Bone marrow aspirate smear. 250×250 — 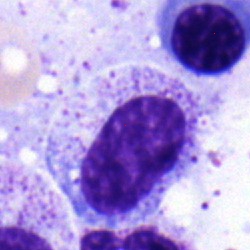

Cell type = myelocyte.